Peripheral blood film · 400×400 px · M8 digital microscope (Precipoint), 100× oil immersion.
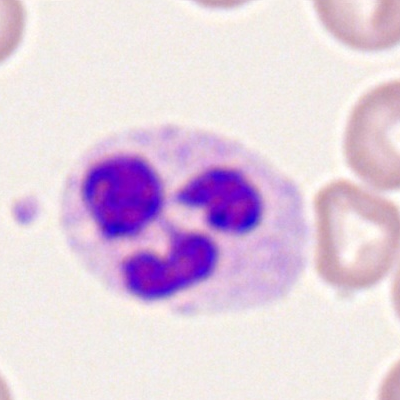

Specimen: peripheral blood film.
Cell: segmented neutrophil.